Peripheral blood smear: 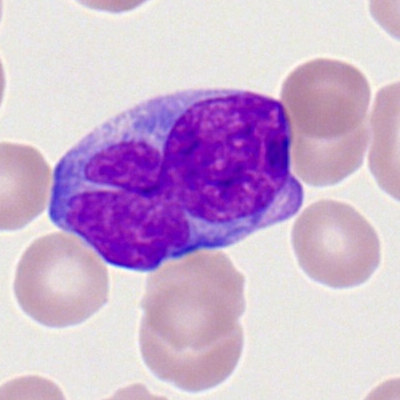
Morphological class = myeloblast.